Bone marrow smear; 250×250 px — 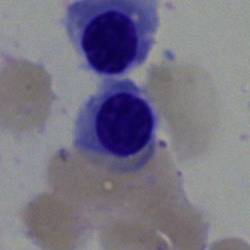
This is a nucleated red cell.